Bone marrow aspirate smear. MGG-stained:
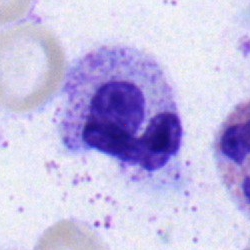 The cell type is segmented neutrophil.